40× objective, oil immersion; bone marrow smear
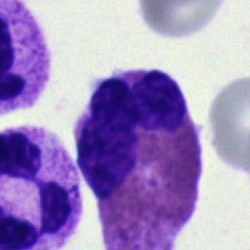
Morphology consistent with an eosinophil.